250×250 px · bone marrow smear:
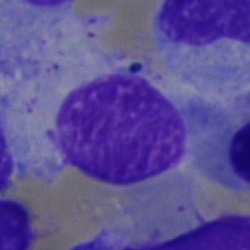The cell shown is an artifact.